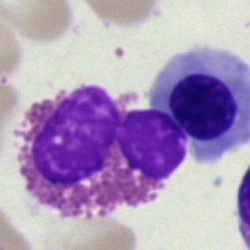
The cell shown is an eosinophilic granulocyte.